Bone marrow aspirate smear. Field centered on one cell: 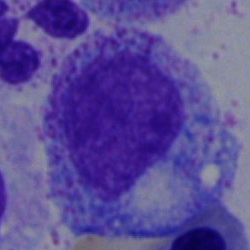Q: What type of cell is this?
A: This is a myelocyte.